Brightfield microscopy, 40× oil immersion; bone marrow aspirate smear; image size 250×250:
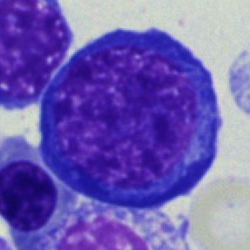

{"cell_type": "nucleated red blood cell", "lineage": "erythroid"}